Peripheral blood film — 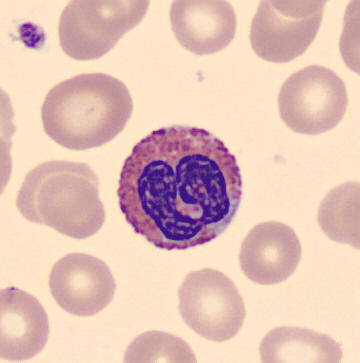

Cell = eosinophilic granulocyte.